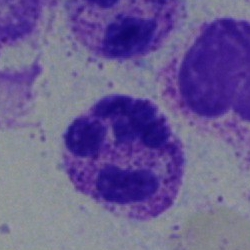Cell — segmented neutrophil.